Bone marrow smear. 40× oil immersion
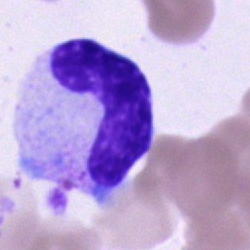 Classification: neutrophil (band).